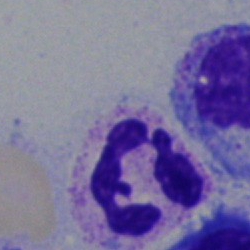 Bone marrow aspirate smear, cell at the center — segmented neutrophil.